Bone marrow aspirate smear:
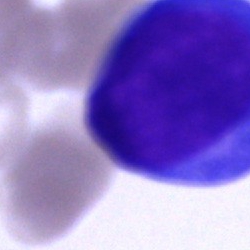 Q: What is shown here?
A: This is an artifact.